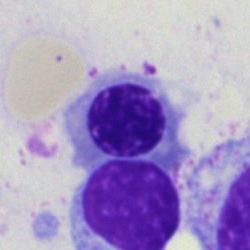

Classification: normoblast.